Bone marrow aspirate smear · May-Grünwald-Giemsa stain:
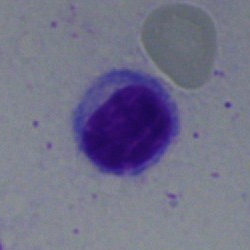
Morphology consistent with a lymphocyte.